Bone marrow aspirate smear:
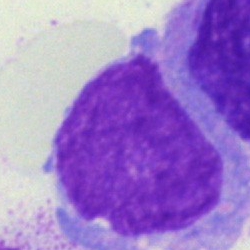The classification is blast.